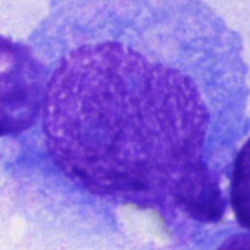 Single-cell crop from a bone marrow smear: unidentifiable cell.